Bone marrow aspirate smear. Field centered on one cell. Image size 250×250
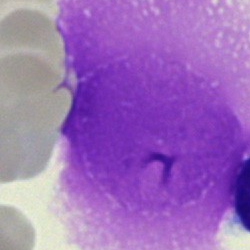
An artifact.